Peripheral blood smear: 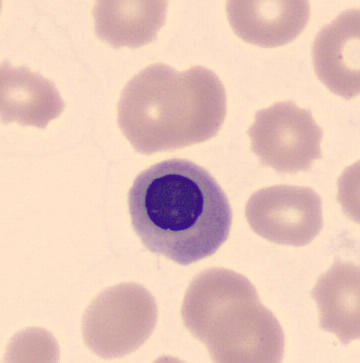
Morphology consistent with a nucleated red cell.